Bone marrow aspirate smear.
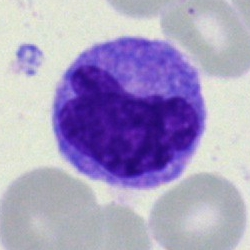

A monocyte.